Peripheral blood film: 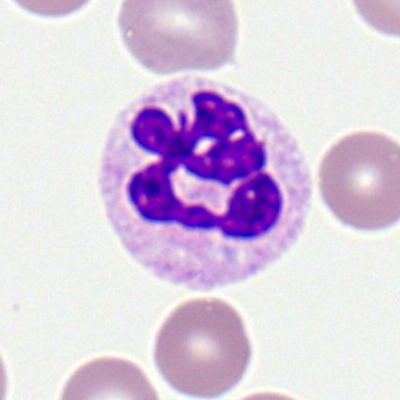 Morphology consistent with a segmented neutrophil.